250×250. Bone marrow aspirate smear:
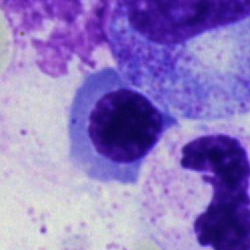Morphology — normoblast.